May-Grünwald-Giemsa stain. Bone marrow smear:
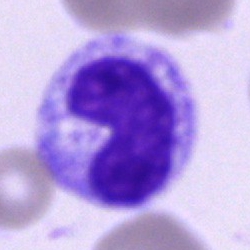

The cell shown is a metamyelocyte.